Bone marrow smear; image size 250×250.
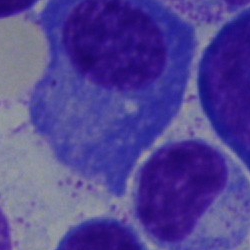 Specimen: bone marrow smear.
Cell type: plasmacyte.
Lineage: lymphoid.